Bone marrow smear — 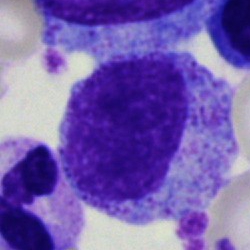 Myelocyte.